Bone marrow aspirate smear; single-cell crop: 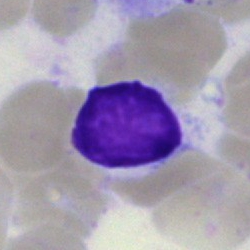Q: What is shown here?
A: An artifact.